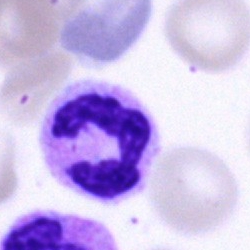

The cell type is segmented neutrophil.